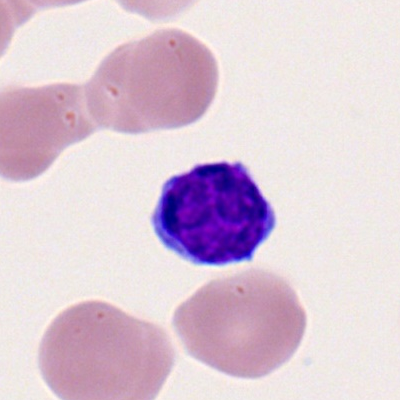Morphology consistent with a typical lymphocyte.